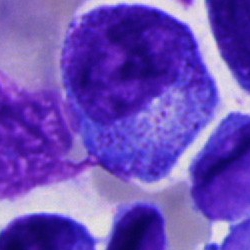 Cell at the center identified as a promyelocyte.